Bone marrow smear
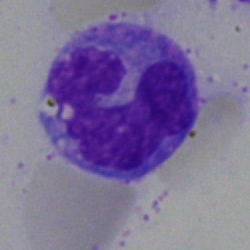 Morphological class: monocyte.